250 by 250 pixels · bone marrow smear
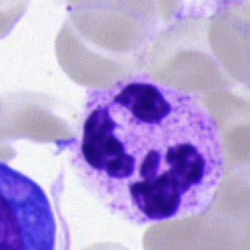

Cell type — segmented neutrophil.